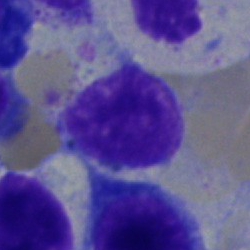
Specimen: bone marrow aspirate smear.
Classification: lymphocyte.
Lineage: lymphoid.